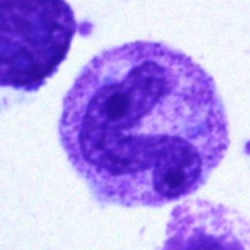 {"cell_type": "segmented neutrophil", "lineage": "myeloid"}